Bone marrow smear.
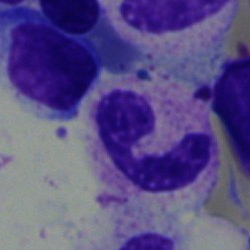
Cell at the center identified as a polymorphonuclear neutrophil.